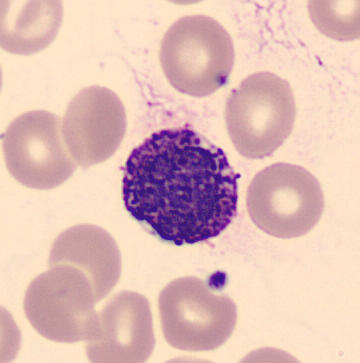
Showing a basophilic granulocyte.
Peripheral blood film; single-cell crop.